Bone marrow smear:
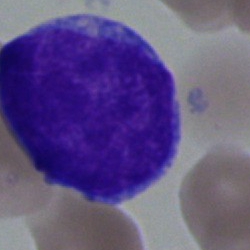 The classification is blast cell.